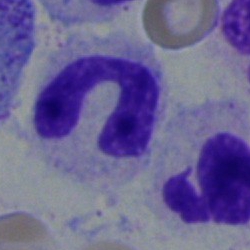
Morphological class — neutrophil (band).